Bone marrow aspirate smear · brightfield microscopy, 40× oil immersion — 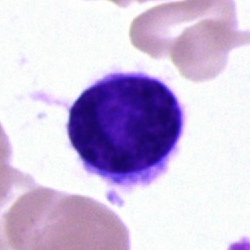 A lymphocyte.